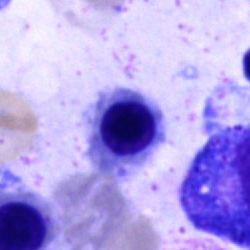A nucleated red blood cell.